Cropped around one cell; bone marrow aspirate smear:
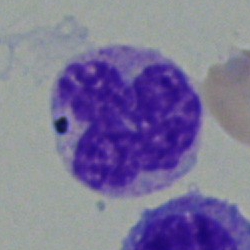 The cell shown is a polymorphonuclear neutrophil.